May-Grünwald-Giemsa-stained · peripheral blood smear · CellaVision DM96 digital cell image
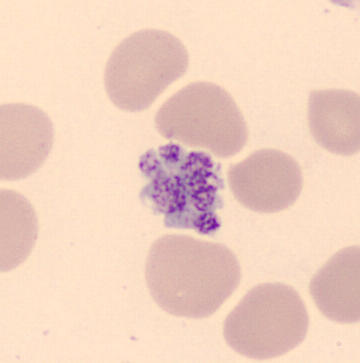

Specimen: peripheral blood smear.
Cell type: platelet.